May-Grünwald-Giemsa/Pappenheim stain; bone marrow smear
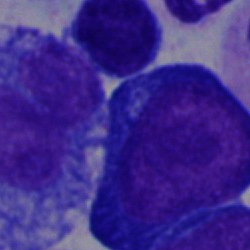
Specimen: bone marrow aspirate smear.
Cell: pronormoblast.
Lineage: erythroid.